Field centered on one cell. Bone marrow smear: 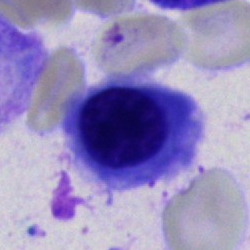 A nucleated red cell.